Bone marrow smear:
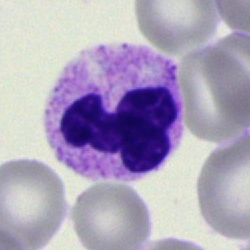

Specimen: bone marrow smear.
Cell: polymorphonuclear neutrophil.